Bone marrow aspirate smear
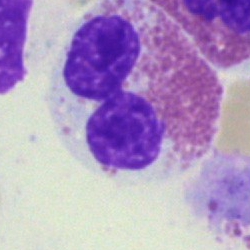 Q: What cell is this?
A: It is an eosinophilic granulocyte.